Cropped around one cell; bone marrow aspirate smear; 250 by 250 pixels
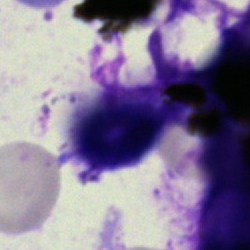 Cell at the center identified as an artefact.